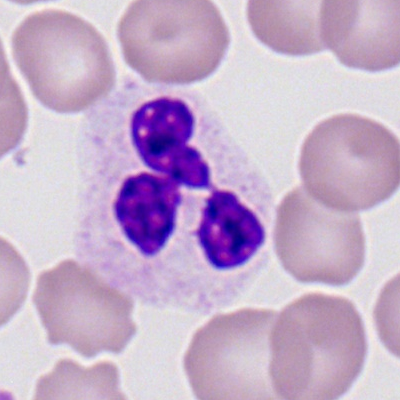
Specimen: peripheral blood smear.
Cell: segmented neutrophil.
Lineage: myeloid.